40× oil immersion; bone marrow aspirate smear — 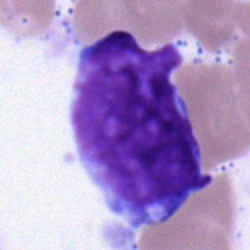
Q: What cell is this?
A: Blast.